Brightfield microscopy, 40× oil immersion. Bone marrow aspirate smear — 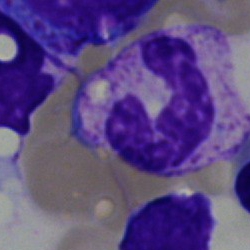

Cell at the center identified as a band neutrophil.